Bone marrow smear:
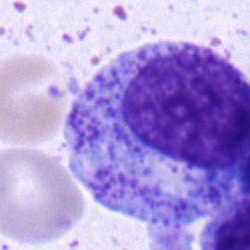

Cell at the center identified as a myelocyte.